Bone marrow aspirate smear
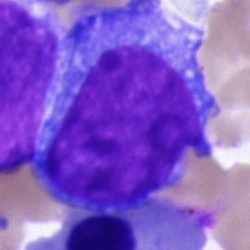This is a blast cell.